Bone marrow aspirate smear
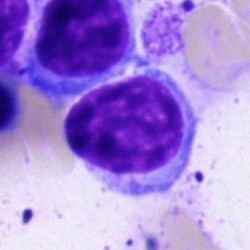Morphology consistent with a lymphocyte.